250×250 px · bone marrow aspirate smear: 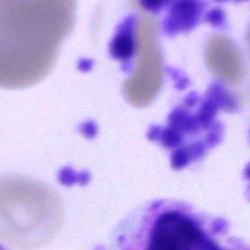

This is an artifact.